Bone marrow smear: 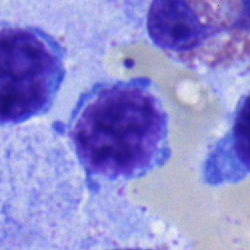

The cell shown is a lymphocyte.